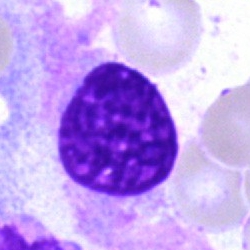

An artifact.